Brightfield, 100× oil-immersion objective; peripheral blood film; single-cell crop — 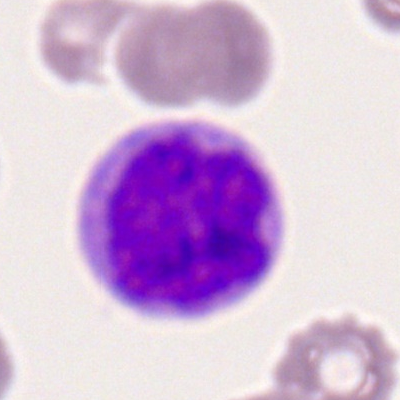
Q: Identify the cell.
A: Monocyte.